Bone marrow aspirate smear.
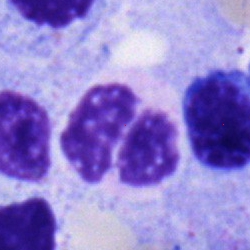
Impression — neutrophil (segmented).